Single-cell crop; peripheral blood smear; M8 digital microscope (Precipoint), 100× oil immersion — 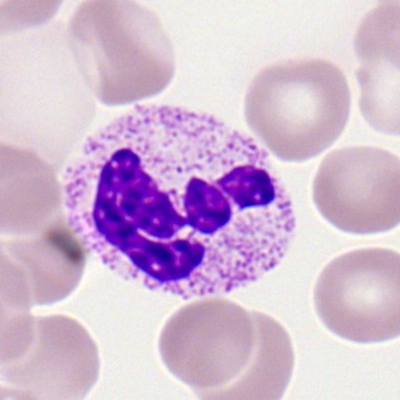{"cell_type": "neutrophil (segmented)", "lineage": "myeloid"}